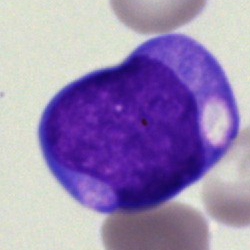Bone marrow smear showing a blast cell.